Bone marrow smear:
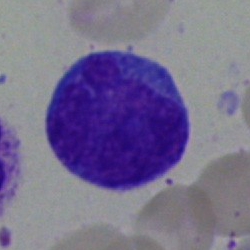

A blast.